Cropped around one cell. Bone marrow aspirate smear
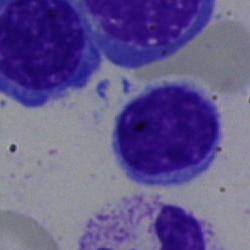 Cell type: lymphocyte.